Bone marrow smear. Cropped around one cell
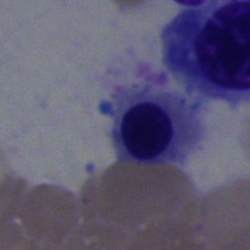Morphological class: nucleated red blood cell.